Bone marrow smear
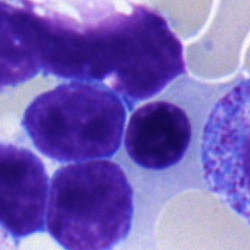 Q: What cell is this?
A: Normoblast.